Cell of interest centered in the field; 250 by 250 pixels; bone marrow aspirate smear:
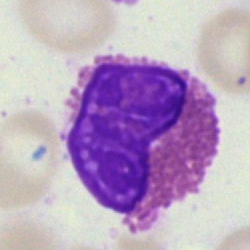

Morphology consistent with an eosinophilic granulocyte.